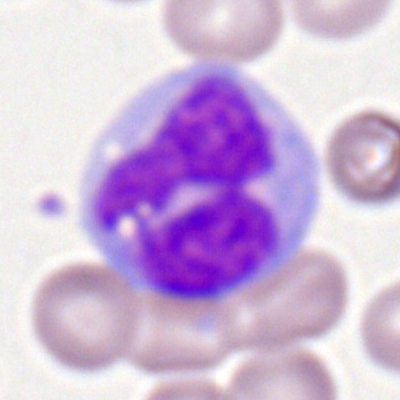

Impression — monocyte.